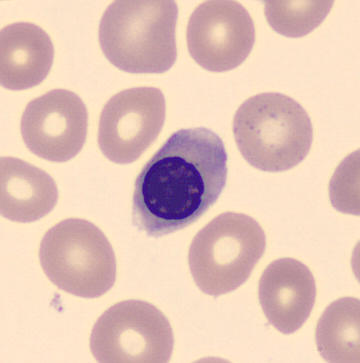 The morphological class is nucleated red blood cell.

Image: Peripheral blood smear; single-cell crop.